Image size 250×250. Bone marrow smear. Brightfield, 40× oil-immersion objective: 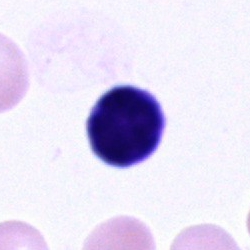
Specimen: bone marrow smear.
Cell type: lymphocyte.
Lineage: lymphoid.